Bone marrow aspirate smear: 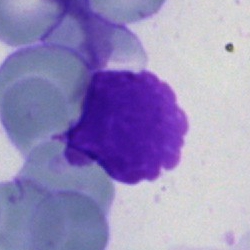Morphology — artefact.